May-Grünwald-Giemsa/Pappenheim stain · bone marrow aspirate smear
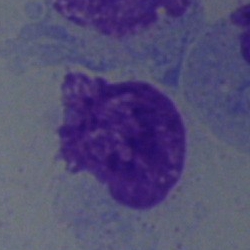

Specimen: bone marrow smear.
Cell type: blast cell.